Bone marrow smear; 250×250; 40× oil immersion:
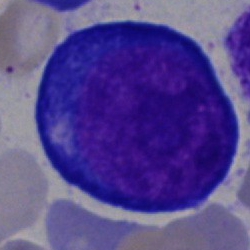
A proerythroblast.